Peripheral blood smear; brightfield, 100× oil-immersion objective:
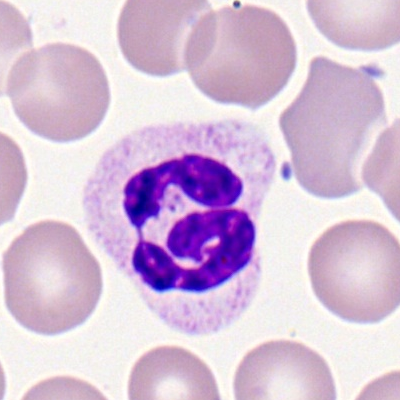

Morphological class = neutrophil (segmented).